May-Grünwald-Giemsa/Pappenheim stain · 40× objective, oil immersion · bone marrow aspirate smear:
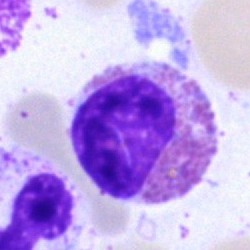

Q: What cell is this?
A: This is an eosinophilic granulocyte.